Brightfield, 40× oil-immersion objective. Cell of interest centered in the field. Bone marrow aspirate smear.
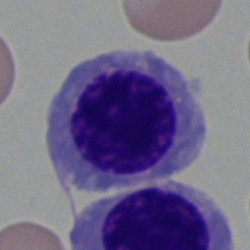This is a normoblast.